250×250 px. 40× objective, oil immersion. Bone marrow aspirate smear
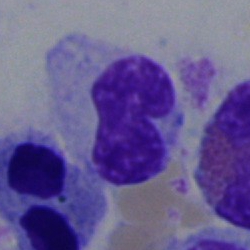Q: Which cell type is shown here?
A: A stab cell.